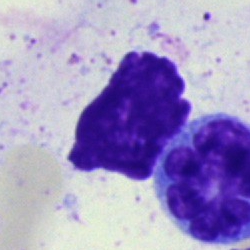
Showing an artefact.